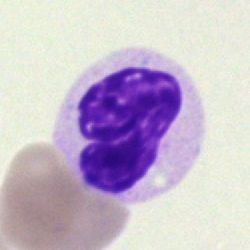

The morphological class is neutrophil (segmented).